Bone marrow aspirate smear; May-Grünwald-Giemsa stain
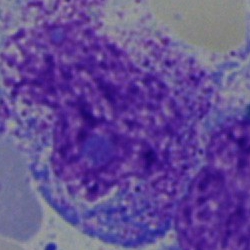Cell at the center identified as a progranulocyte.